Single-cell crop; peripheral blood smear:
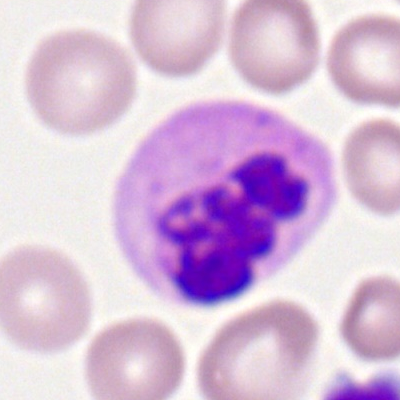Specimen: peripheral blood smear.
Morphological class: segmented neutrophil.